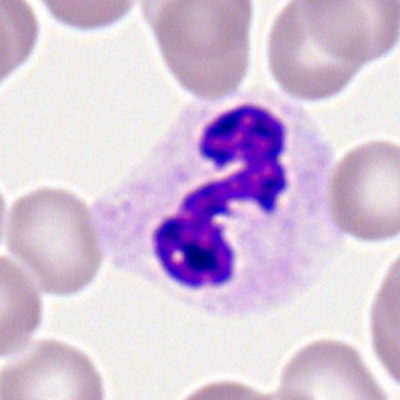
The classification is segmented neutrophil.